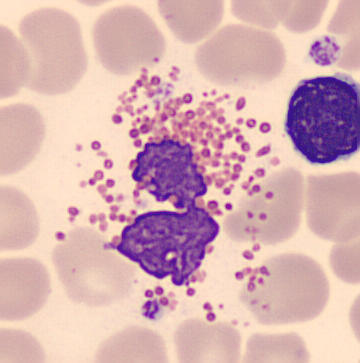 Morphology → eosinophil.

Acquisition: Peripheral blood smear; CellaVision DM96 digital cell image; cell of interest centered in the field.